Pappenheim-stained. Bone marrow aspirate smear. 40× oil immersion.
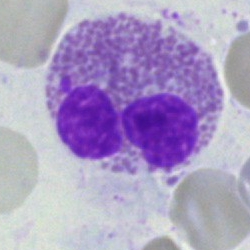
Cell: eosinophilic granulocyte.